Bone marrow aspirate smear — 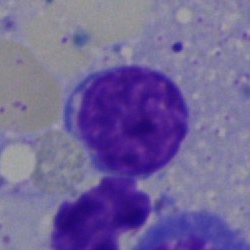

Q: Identify the cell.
A: This is a lymphocyte.